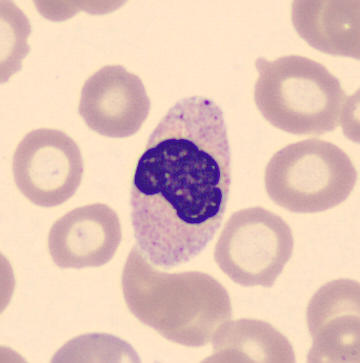CellaVision DM96 · cell of interest centered in the field.

Specimen: peripheral blood film.
Classification: band neutrophil.